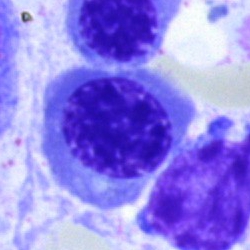Q: What is shown here?
A: Nucleated red blood cell.